Bone marrow smear
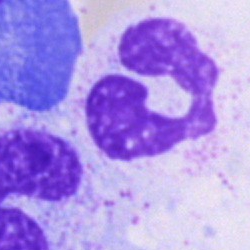
Impression → polymorphonuclear neutrophil.